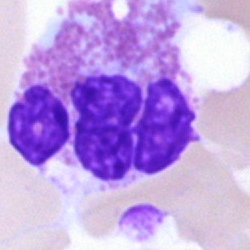
The classification is eosinophil.